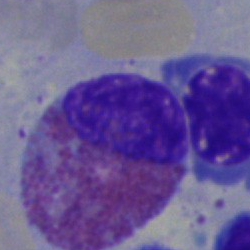 Q: What is the morphological classification of this cell?
A: An eosinophil.